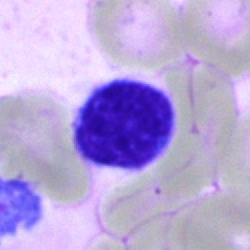Q: Identify the cell.
A: It is a lymphocyte.